40× oil immersion. Bone marrow aspirate smear. May-Grünwald-Giemsa stain.
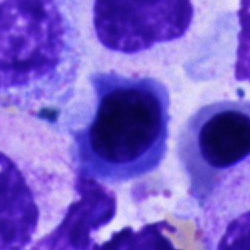 Q: Identify the cell.
A: This is an unidentifiable cell.